Bone marrow smear · May-Grünwald-Giemsa stain · cell of interest centered in the field:
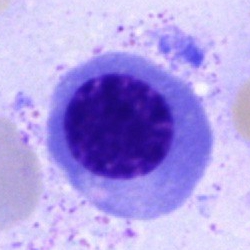
Cell = normoblast.